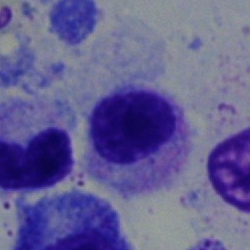

Q: What cell is this?
A: This is a myelocyte.